Bone marrow aspirate smear:
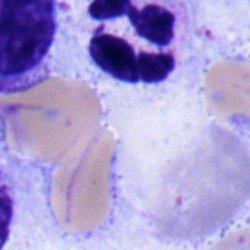

Eosinophilic granulocyte.